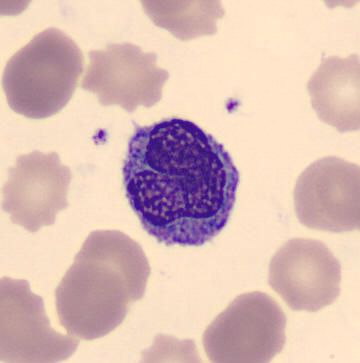 Specimen: peripheral blood smear.
Cell: monocyte.